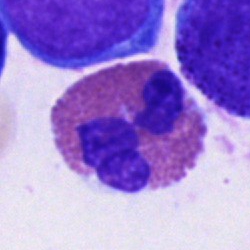

Q: What is shown here?
A: This is an eosinophilic granulocyte.